Peripheral blood smear:
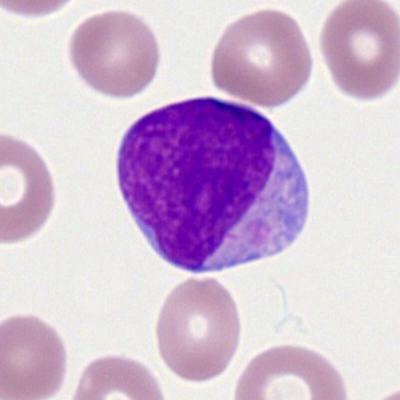Impression → myeloid blast.